Bone marrow aspirate smear. Brightfield, 40× oil-immersion objective — 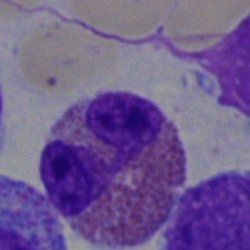Q: What type of cell is this?
A: An eosinophilic granulocyte.